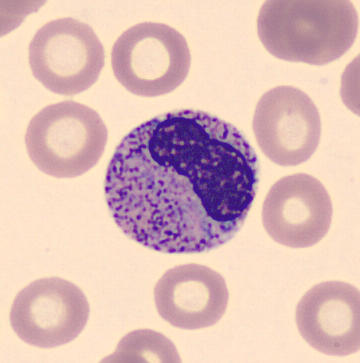

This is a metamyelocyte.

Image: Peripheral blood film.